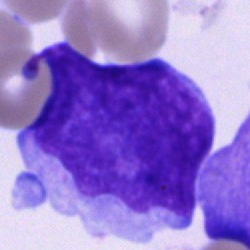

Single-cell crop from a bone marrow smear: blast.